Bone marrow aspirate smear.
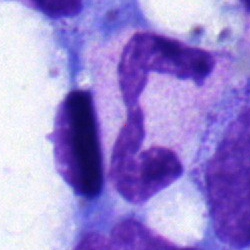 Morphological class = neutrophil (segmented).